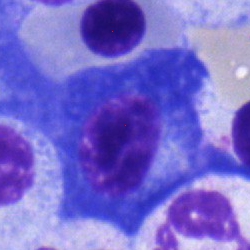 Morphology → plasma cell.